Image size 400×400; peripheral blood smear:
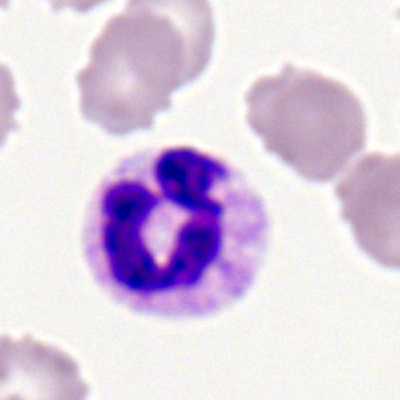Morphology consistent with a neutrophil (segmented).